Brightfield microscopy, 40× oil immersion · bone marrow aspirate smear: 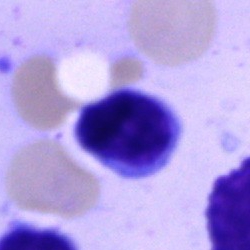

Cell — lymphocyte.